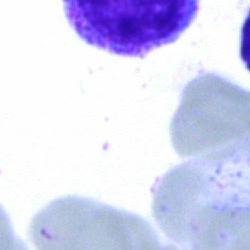 An artifact.